Bone marrow aspirate smear: 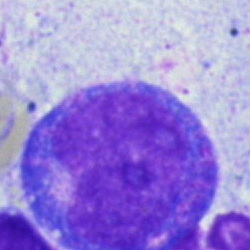Impression → progranulocyte.